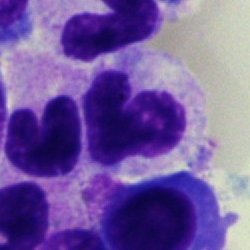 Morphological class: band-form neutrophil.